Bone marrow smear.
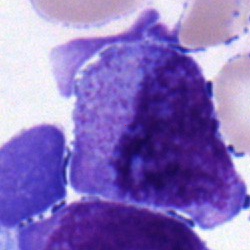Q: Which cell type is shown here?
A: It is a blast.